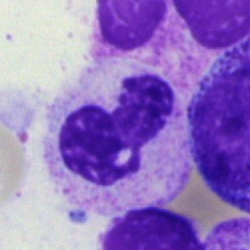

Specimen: bone marrow aspirate smear.
Morphological class: segmented neutrophil.
Lineage: myeloid.